Pappenheim-stained. Bone marrow smear. 250×250
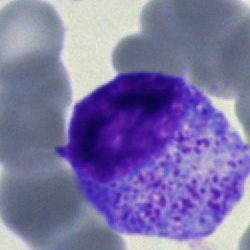Morphology → progranulocyte.